250×250. Bone marrow aspirate smear:
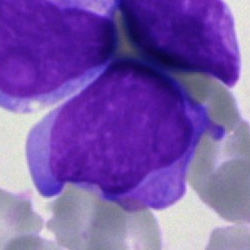
Q: What is the morphological classification of this cell?
A: It is a blast.